Bone marrow aspirate smear.
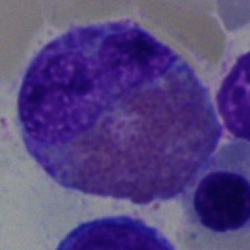 The morphological class is eosinophilic granulocyte.